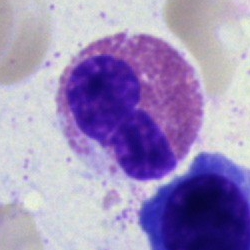Bone marrow smear showing an eosinophilic granulocyte.